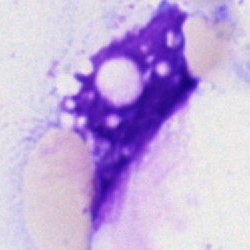

Single-cell crop from a bone marrow smear: artifact.